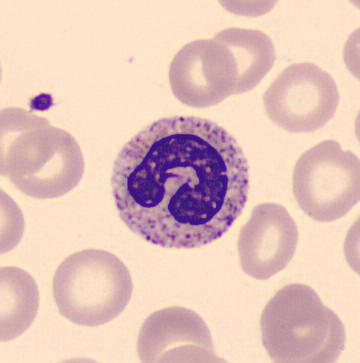

May-Grünwald-Giemsa-stained; cropped around one cell; peripheral blood film. Cell = neutrophil (band).